Bone marrow smear — 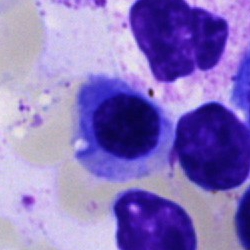Morphological class — erythroblast.